MGG-stained. Bone marrow smear
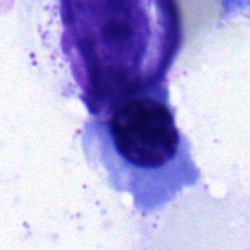Morphological class = erythroblast.